250 by 250 pixels. Bone marrow smear — 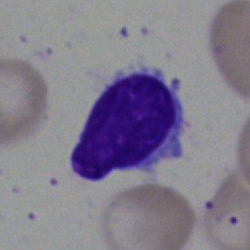Morphology consistent with a lymphocyte.